Bone marrow smear
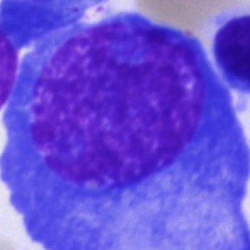 Showing a plasma cell.